Cell of interest centered in the field; 250 by 250 pixels; bone marrow aspirate smear.
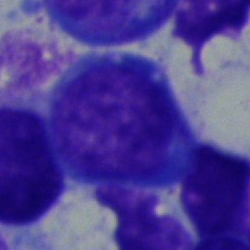
Morphological class: blast cell.